Bone marrow aspirate smear — 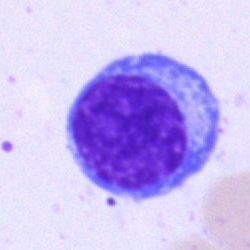
Cell type — lymphocyte.